MGG-stained · 250×250 · bone marrow aspirate smear: 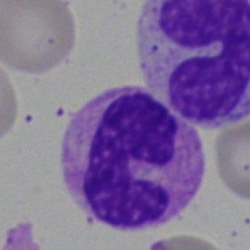Specimen: bone marrow aspirate smear.
Morphological class: neutrophil (segmented).